Bone marrow smear — 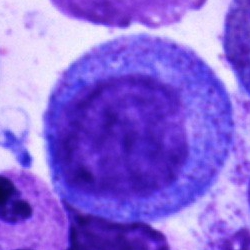
Myelocyte.